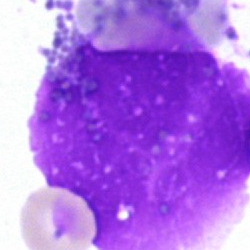Specimen: bone marrow smear.
Cell: artefact.